Bone marrow aspirate smear. 250×250. May-Grünwald-Giemsa stain
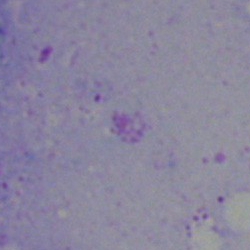

Q: What is shown here?
A: Artifact.